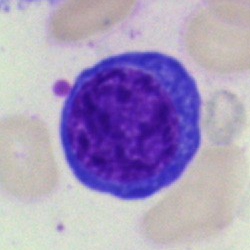 Cell — normoblast.